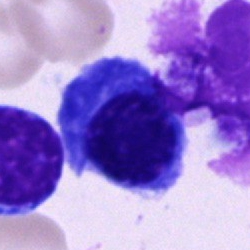Q: Which cell type is shown here?
A: A normoblast.